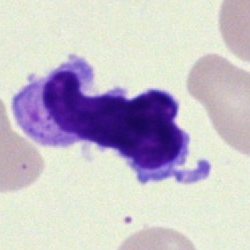
Morphology consistent with an artefact.